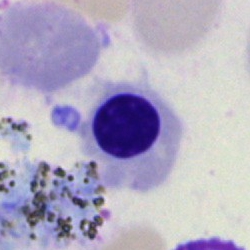
Cell at the center identified as an erythroblast.